Single-cell crop · peripheral blood smear.
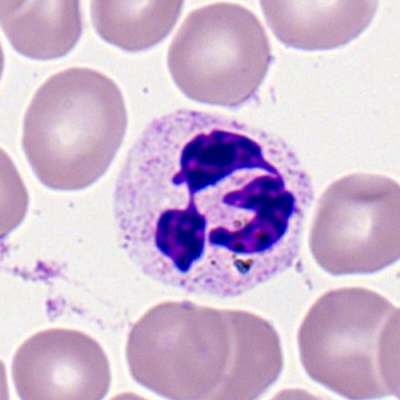

Showing a neutrophil (segmented).